Bone marrow smear · cell of interest centered in the field:
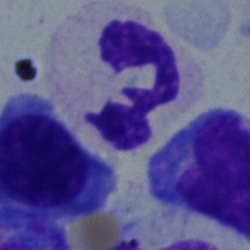 {"cell_type": "segmented neutrophil"}